Pappenheim-stained. Bone marrow aspirate smear. Cell of interest centered in the field — 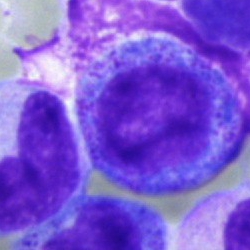

Morphology consistent with a progranulocyte.